Cropped around one cell. Bone marrow smear:
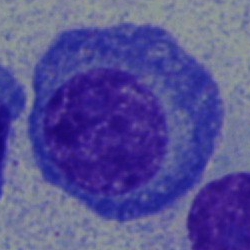

Q: What is shown here?
A: Plasmacyte.